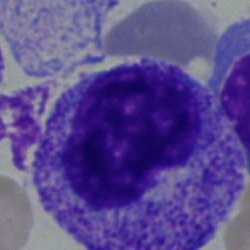The cell shown is a monocyte.